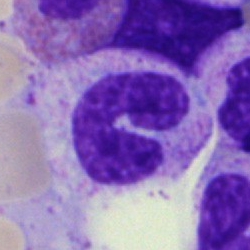
This is a band-form neutrophil.